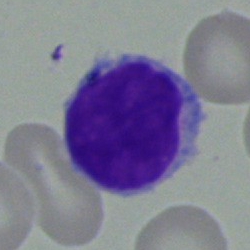 Bone marrow aspirate smear, cell at the center — lymphocyte.